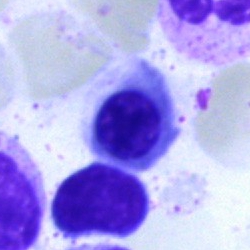

Single-cell crop from a bone marrow smear: erythroblast.